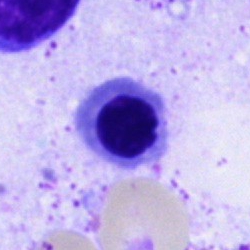
Q: What is shown here?
A: This is a normoblast.